Bone marrow aspirate smear. May-Grünwald-Giemsa stain. 250 by 250 pixels: 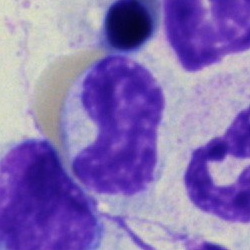

The classification is band-form neutrophil.